400×400 px; peripheral blood smear:
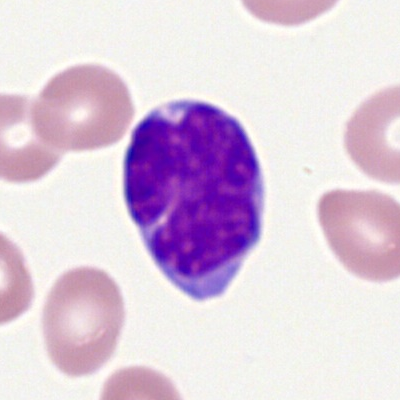Specimen: peripheral blood film.
Cell: monocyte.
Lineage: myeloid.